Bone marrow smear
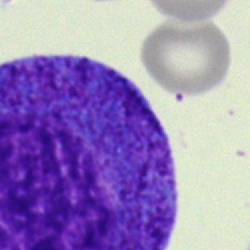
Morphology — promyelocyte.